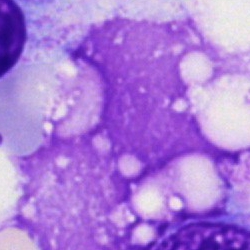

Q: What is shown here?
A: Artefact.